250×250 px. Bone marrow aspirate smear. 40× objective, oil immersion — 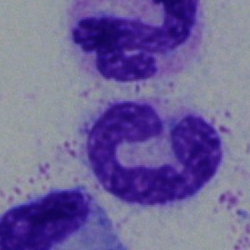

Morphology consistent with a band-form neutrophil.